May-Grünwald-Giemsa stain; bone marrow smear; field centered on one cell
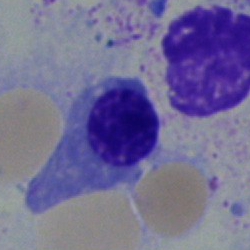Classification — normoblast.